Bone marrow smear. Image size 250×250. Pappenheim-stained:
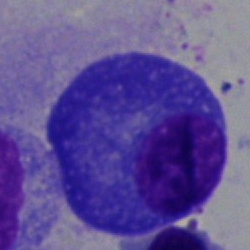 A plasma cell.